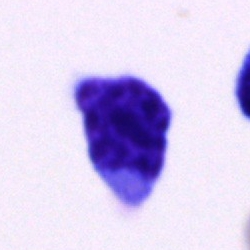

Cell at the center identified as a blast.